Bone marrow aspirate smear — 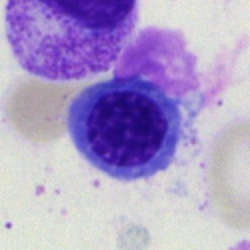Specimen: bone marrow smear.
Classification: erythroblast.
Lineage: erythroid.